Bone marrow aspirate smear.
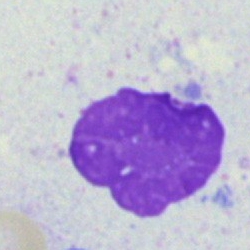

An artifact.